Bone marrow aspirate smear — 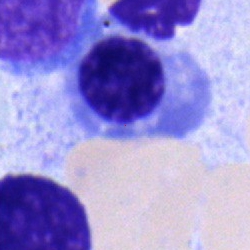
Morphology consistent with an erythroblast.